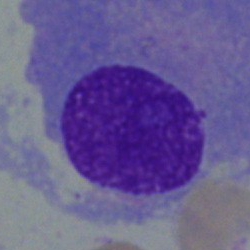

Morphology consistent with a plasmacyte.